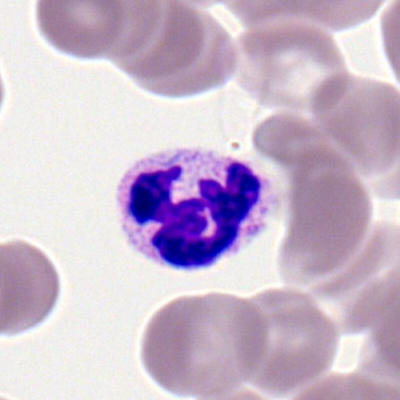Morphology → neutrophil (segmented).